Image size 250×250; bone marrow smear
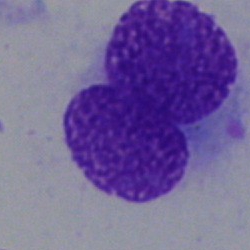Classification = artifact.